Bone marrow aspirate smear
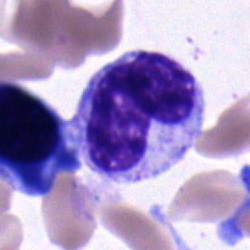{"cell_type": "metamyelocyte", "lineage": "myeloid"}